Bone marrow smear:
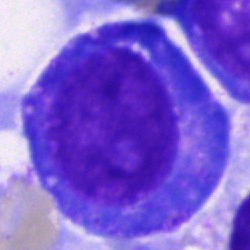 Q: What is the morphological classification of this cell?
A: It is a promyelocyte.